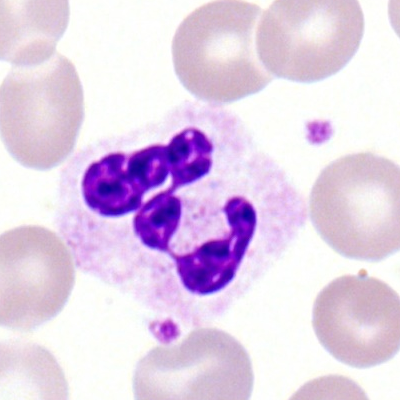
A segmented neutrophil on a peripheral blood smear.